Single-cell crop. Bone marrow aspirate smear — 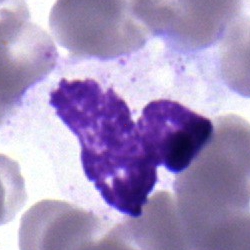Cell: polymorphonuclear neutrophil.